40× objective, oil immersion; bone marrow smear; single-cell crop:
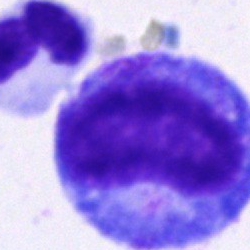Classification: promyelocyte.